Cell of interest centered in the field · bone marrow aspirate smear · 250 by 250 pixels
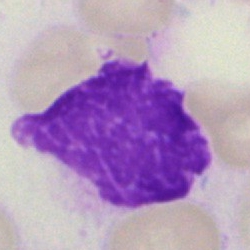 Specimen: bone marrow aspirate smear.
Cell type: artifact.